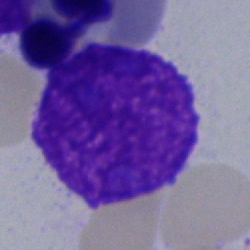 Bone marrow aspirate smear, cell at the center — artifact.